Bone marrow smear — 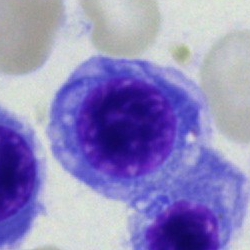Cell type = nucleated red cell.